Pappenheim-stained · bone marrow aspirate smear — 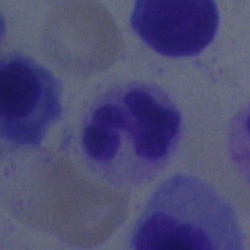
The cell shown is a neutrophil (segmented).